Bone marrow aspirate smear.
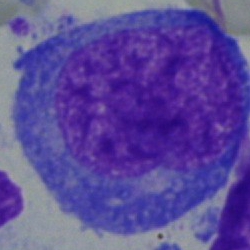 Specimen: bone marrow smear.
Morphological class: blast.